Bone marrow aspirate smear · image size 250×250.
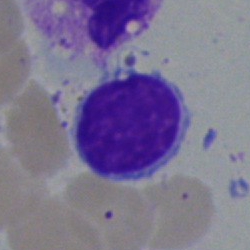Impression — lymphocyte.